Bone marrow aspirate smear · MGG-stained
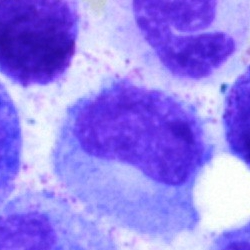Specimen: bone marrow smear.
Classification: metamyelocyte.
Lineage: myeloid.